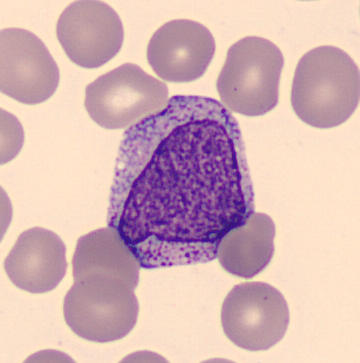
360×363 · peripheral blood smear.

The cell type is promyelocyte.